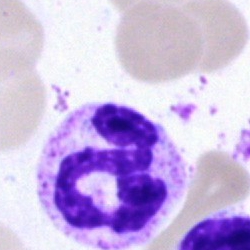

Q: What type of cell is this?
A: A segmented neutrophil.